Single-cell crop. Bone marrow aspirate smear — 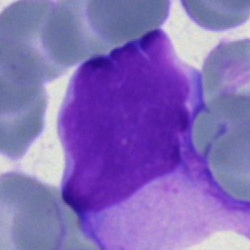
Cell — blast.